May-Grünwald-Giemsa/Pappenheim stain · brightfield, 40× oil-immersion objective · bone marrow aspirate smear:
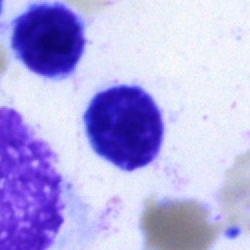
The cell shown is an artefact.